Bone marrow smear.
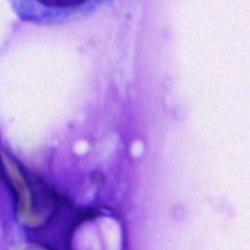

Specimen: bone marrow aspirate smear.
Cell type: artifact.